MGG-stained; bone marrow smear: 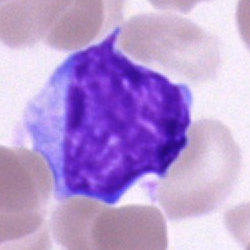

The cell is blast.